Bone marrow aspirate smear
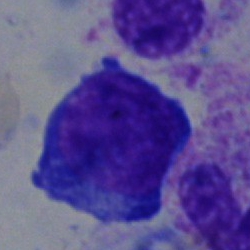 {"cell_type": "pronormoblast", "lineage": "erythroid"}